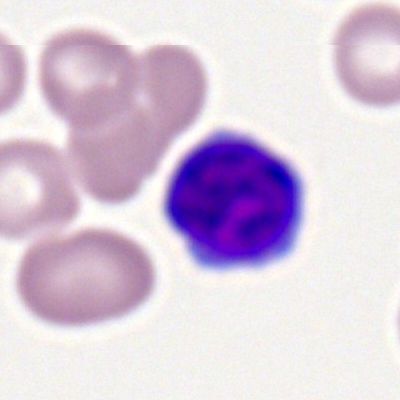Q: Which cell type is shown here?
A: Typical lymphocyte.